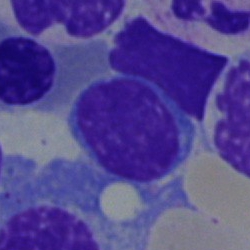Showing a lymphocyte.